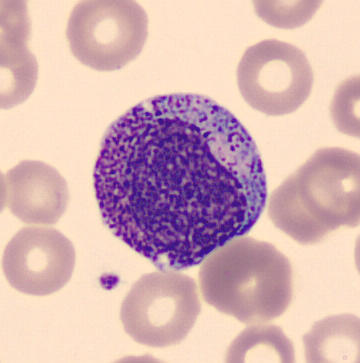 The cell is progranulocyte.